Bone marrow aspirate smear
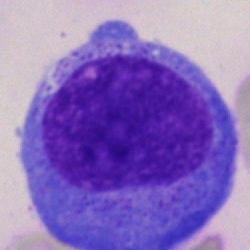

The morphological class is blast cell.